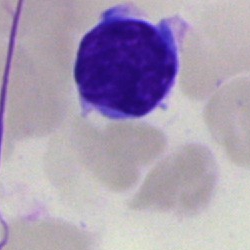

The cell is lymphocyte.